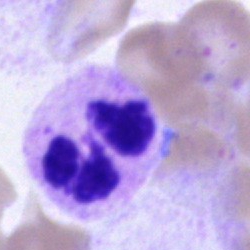Morphology → segmented neutrophil.